Bone marrow aspirate smear — 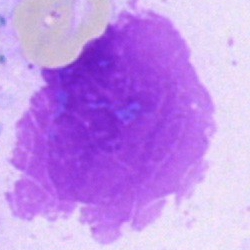

{"cell_type": "artefact"}